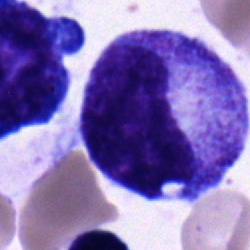Morphology → progranulocyte.